Bone marrow aspirate smear
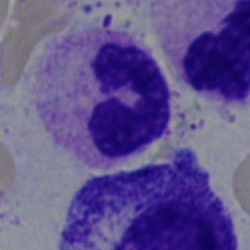A band neutrophil.